Cell of interest centered in the field; MGG-stained; bone marrow smear.
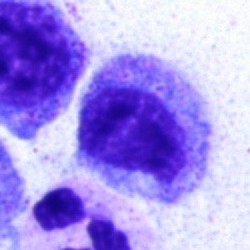 {"cell_type": "metamyelocyte"}